Bone marrow smear · 250 by 250 pixels
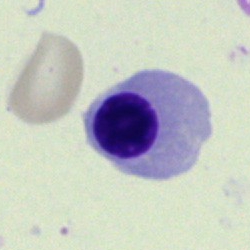
Q: Which cell type is shown here?
A: Nucleated red blood cell.